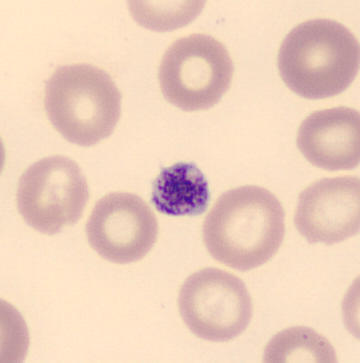Peripheral blood smear.
Morphology → platelet (thrombocyte).